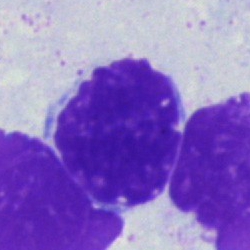 Q: What is shown here?
A: This is an artefact.